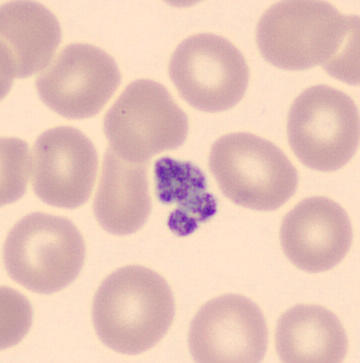

Morphology consistent with a thrombocyte. Acquisition: Peripheral blood film · May-Grünwald-Giemsa-stained.